Bone marrow smear; Pappenheim-stained:
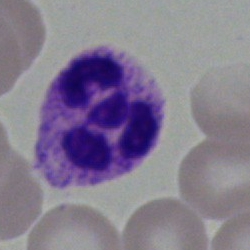Q: What cell is this?
A: This is a segmented neutrophil.